Bone marrow smear; cell of interest centered in the field: 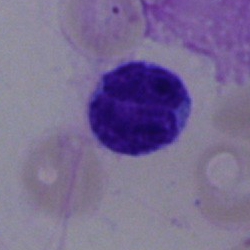Q: What is the morphological classification of this cell?
A: It is a lymphocyte.